Bone marrow aspirate smear. 250 by 250 pixels:
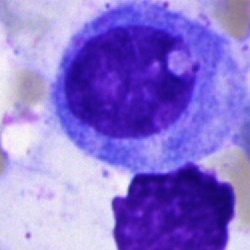
The cell shown is a plasmacyte.